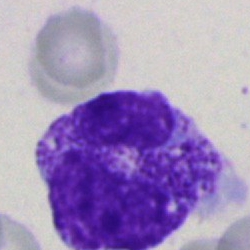 Specimen: bone marrow aspirate smear.
Cell: polymorphonuclear neutrophil.